Peripheral blood film.
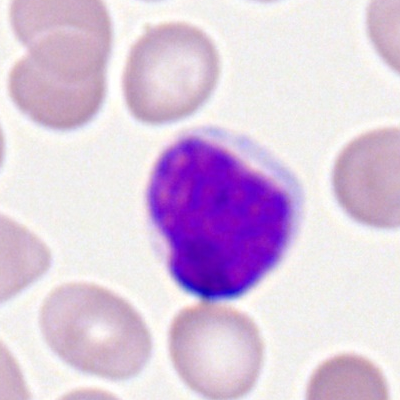Specimen: peripheral blood film.
Cell: lymphocyte.
Lineage: lymphoid.